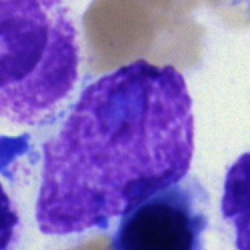Specimen: bone marrow aspirate smear.
Classification: artifact.